100× oil immersion, 14.14 px/µm; peripheral blood film
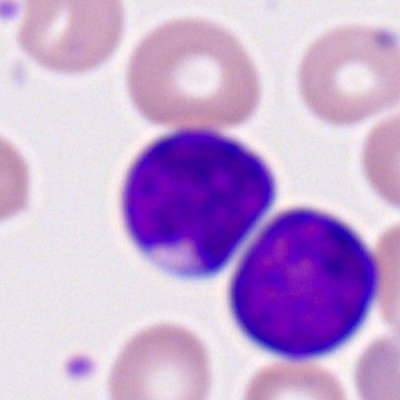
The cell shown is a myeloid blast.